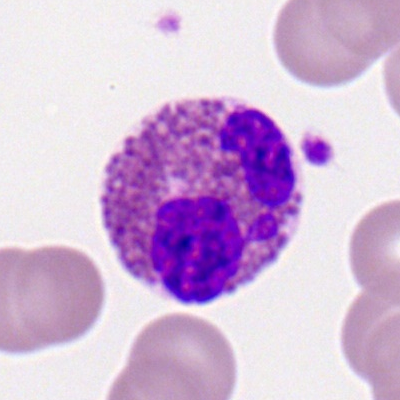
{"cell_type": "eosinophil", "lineage": "myeloid"}